Bone marrow smear.
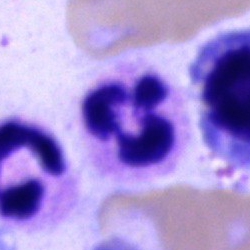 Cell type = segmented neutrophil.